Bone marrow smear; 40× objective, oil immersion:
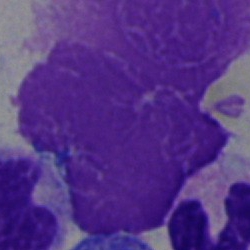 Specimen: bone marrow aspirate smear.
Cell type: artefact.